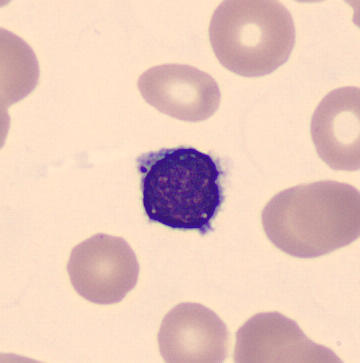

Image: Peripheral blood smear. Impression → lymphocyte.